Bone marrow aspirate smear: 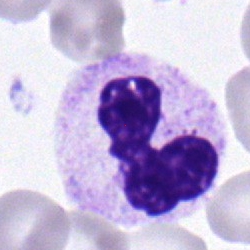
Morphology — segmented neutrophil.